Peripheral blood smear — 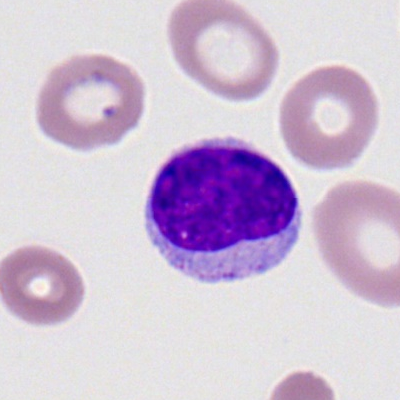Morphology → typical lymphocyte.